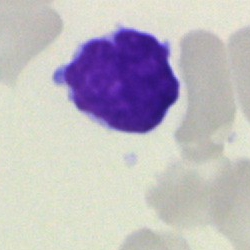
Cell type — lymphocyte.